Bone marrow aspirate smear
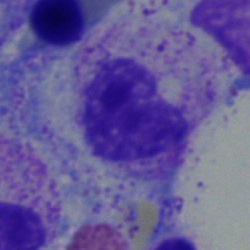Specimen: bone marrow aspirate smear.
Cell: metamyelocyte.